Peripheral blood smear:
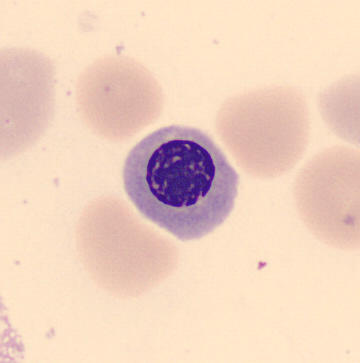 Nucleated red cell.